Bone marrow smear: 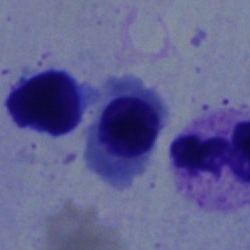
{"cell_type": "nucleated red cell", "lineage": "erythroid"}